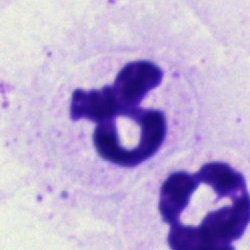The cell shown is a segmented neutrophil.